Image size 250×250; bone marrow aspirate smear — 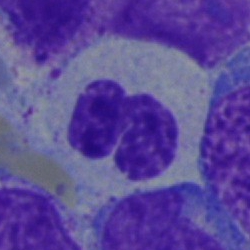 Specimen: bone marrow aspirate smear.
Classification: segmented neutrophil.